Bone marrow smear
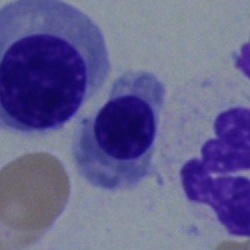An erythroblast.